Bone marrow smear.
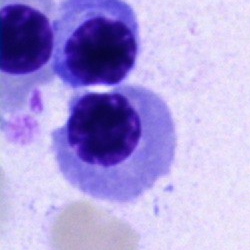Q: Which cell type is shown here?
A: Erythroblast.